Bone marrow aspirate smear:
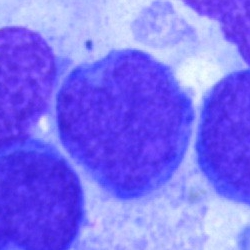 This is a blast.